Bone marrow aspirate smear: 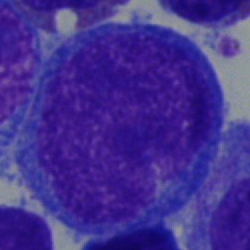

Showing a blast.